Bone marrow aspirate smear · MGG-stained.
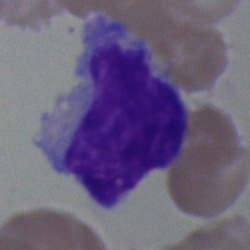

Cell = blast.